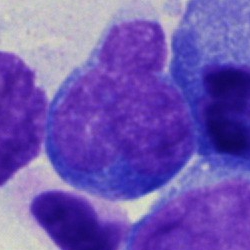

Classification — blast.